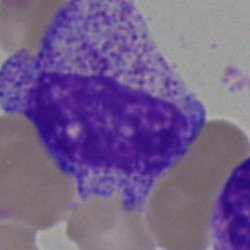Bone marrow smear showing a myelocyte.